Brightfield microscopy, 40× oil immersion; bone marrow aspirate smear.
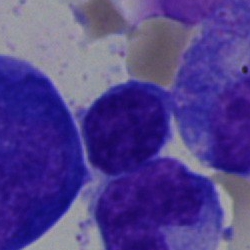

Impression → lymphocyte.